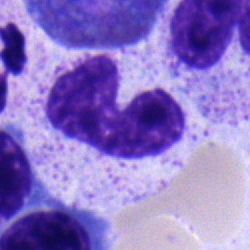

Cell — metamyelocyte.